Bone marrow smear.
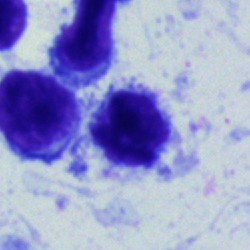 Morphological class = lymphocyte.